Romanowsky stain · peripheral blood smear: 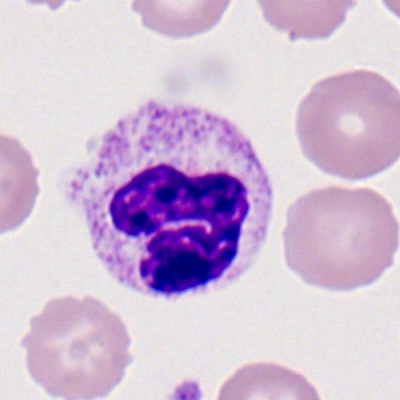 Cell type: segmented neutrophil.